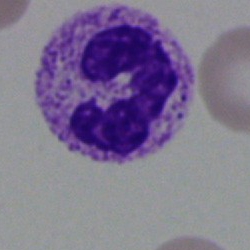 Classification = neutrophil (segmented).